May-Grünwald-Giemsa stain. Bone marrow aspirate smear
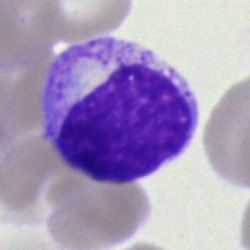This is a myelocyte.